Bone marrow aspirate smear. May-Grünwald-Giemsa stain — 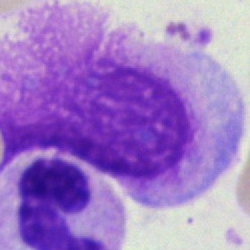Morphological class — artifact.